Bone marrow aspirate smear; 40× oil immersion:
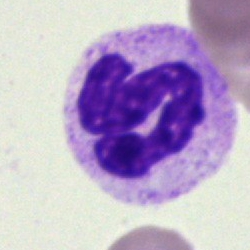
The cell shown is a segmented neutrophil.